Bone marrow aspirate smear. Brightfield, 40× oil-immersion objective — 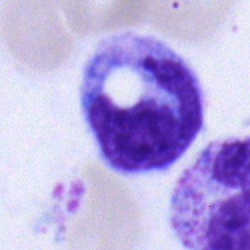Showing a monocyte.